Bone marrow smear; 250×250: 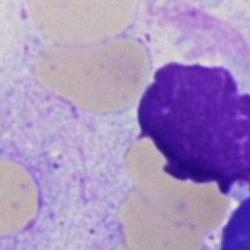

Cell: artefact.